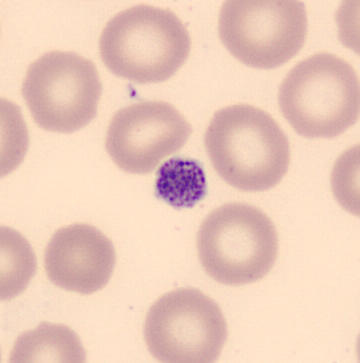 {"cell_type": "platelet"}